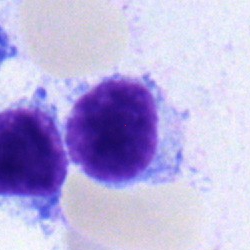

Morphological class = lymphocyte.